Bone marrow smear — 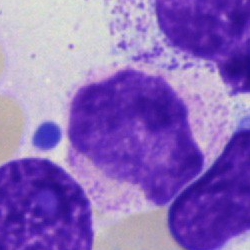Cell at the center identified as an artefact.